Cell of interest centered in the field; bone marrow aspirate smear — 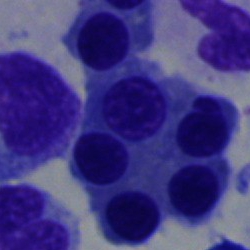

Q: What is the morphological classification of this cell?
A: It is a normoblast.